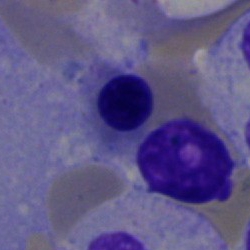
Bone marrow aspirate smear, cell at the center — nucleated red cell.